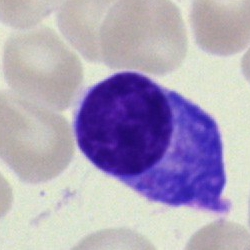Q: What is shown here?
A: A plasma cell.